Bone marrow aspirate smear — 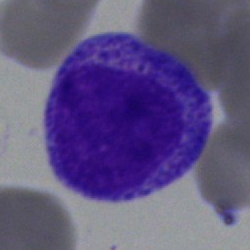The cell is promyelocyte.